Bone marrow aspirate smear.
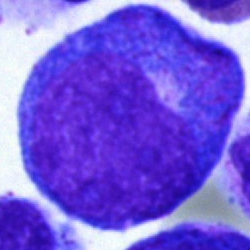

Specimen: bone marrow aspirate smear.
Classification: progranulocyte.